Bone marrow aspirate smear:
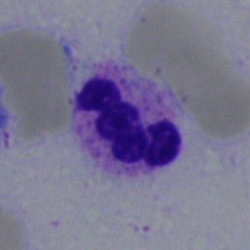 {"cell_type": "neutrophil (segmented)", "lineage": "myeloid"}